Bone marrow aspirate smear · image size 250×250 · single-cell crop: 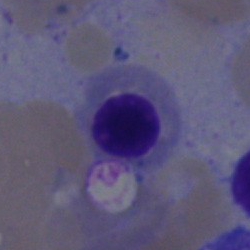

{"cell_type": "nucleated red blood cell"}